Bone marrow aspirate smear
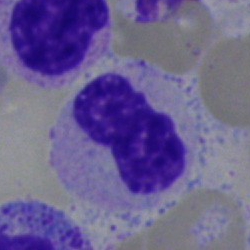

Showing a metamyelocyte.